Bone marrow smear
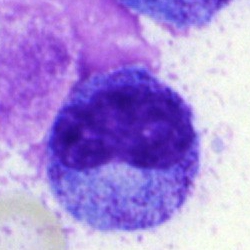Myelocyte.